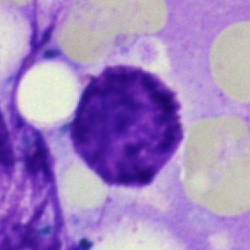
Q: What is shown here?
A: This is an artifact.